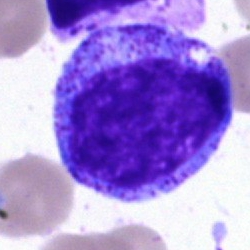

Q: Identify the cell.
A: This is a promyelocyte.